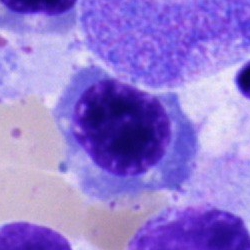

A nucleated red cell on a bone marrow smear.